Bone marrow smear.
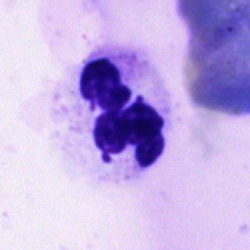

Q: What cell is this?
A: It is a neutrophil (segmented).